40× objective, oil immersion. Bone marrow smear. May-Grünwald-Giemsa stain:
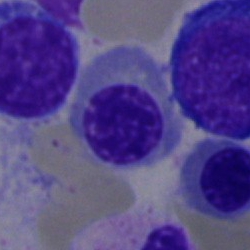 Q: Identify the cell.
A: It is a nucleated red blood cell.